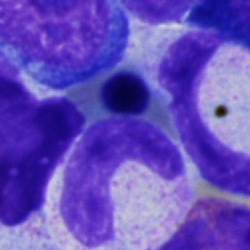Classification: nucleated red blood cell.